Bone marrow aspirate smear:
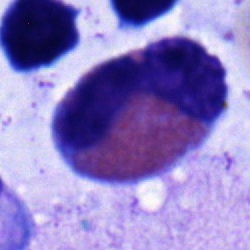Cell = eosinophilic granulocyte.